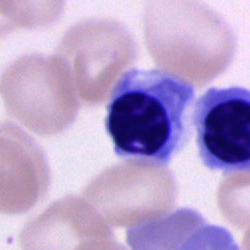

The cell shown is an erythroblast.